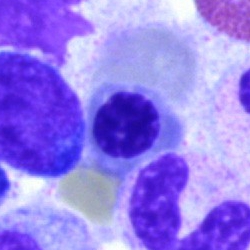Cell at the center identified as a normoblast.